Bone marrow aspirate smear: 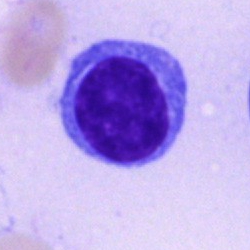

The cell shown is a lymphocyte.